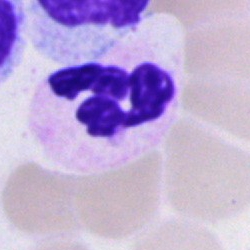A polymorphonuclear neutrophil.